Peripheral blood smear.
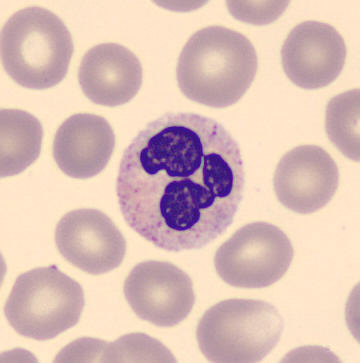Specimen: peripheral blood film.
Classification: segmented neutrophil.